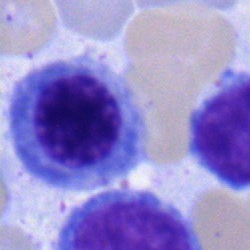

Q: Which cell type is shown here?
A: This is a nucleated red blood cell.